250×250 · 40× objective, oil immersion · bone marrow aspirate smear.
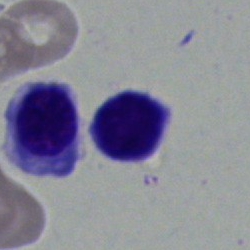

Specimen: bone marrow smear.
Classification: lymphocyte.
Lineage: lymphoid.